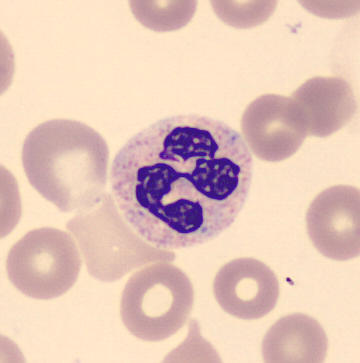 Peripheral blood smear showing a neutrophil (segmented).